Cropped around one cell · bone marrow smear — 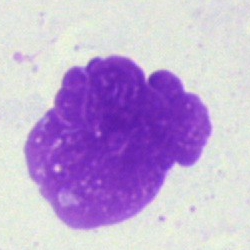

Q: What is shown here?
A: Artifact.